Bone marrow smear. Cropped around one cell. Pappenheim-stained.
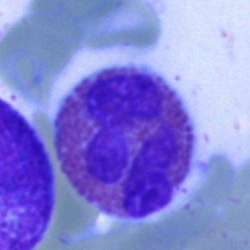

Specimen: bone marrow smear.
Morphological class: eosinophilic granulocyte.